250×250 px · bone marrow aspirate smear · brightfield microscopy, 40× oil immersion: 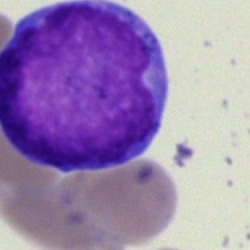 Morphological class — blast.